Bone marrow smear
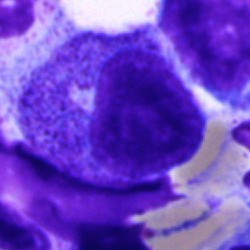
Cell = promyelocyte.